Bone marrow aspirate smear. Image size 250×250. Field centered on one cell: 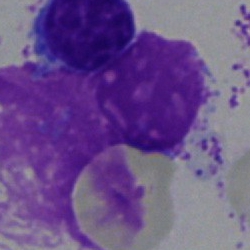The cell shown is an artefact.